250×250. Bone marrow smear.
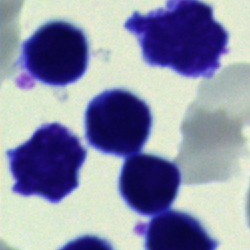
Cell at the center identified as a lymphocyte.